Bone marrow aspirate smear. Brightfield microscopy, 40× oil immersion:
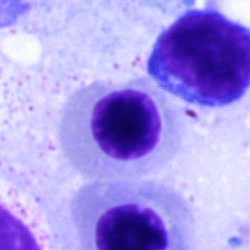
Impression — nucleated red blood cell.